Bone marrow aspirate smear; cell of interest centered in the field:
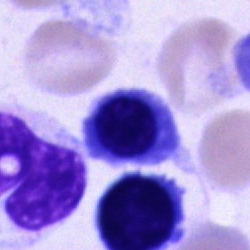 The cell shown is a normoblast.